Bone marrow aspirate smear:
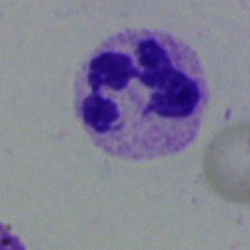 This is a neutrophil (segmented).